Bone marrow smear; Pappenheim-stained: 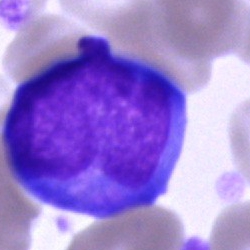Cell at the center identified as a blast.